Bone marrow smear.
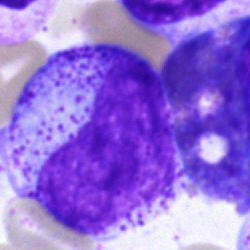Morphology consistent with a progranulocyte.